Bone marrow aspirate smear; MGG-stained
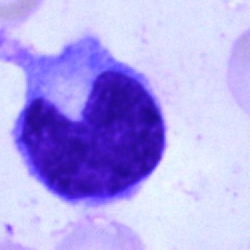 Cell at the center identified as a metamyelocyte.